Image size 250×250; cropped around one cell; bone marrow aspirate smear:
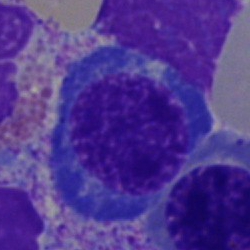Cell type — erythroblast.